Peripheral blood film. 400×400. Romanowsky stain:
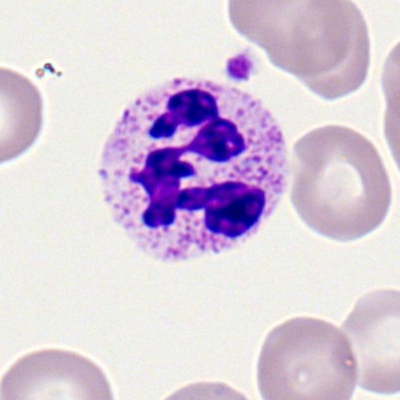 This is a polymorphonuclear neutrophil.